40× oil immersion · bone marrow smear.
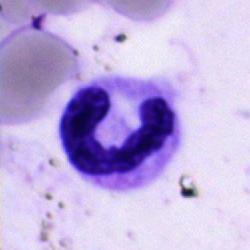

Classification: polymorphonuclear neutrophil.